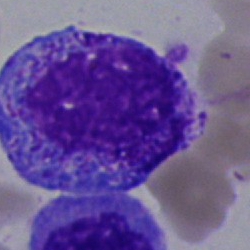Progranulocyte.